250 by 250 pixels. Bone marrow aspirate smear:
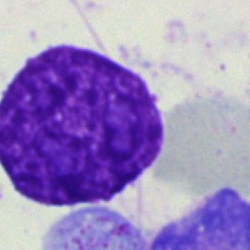Q: What is shown here?
A: Artefact.